Bone marrow aspirate smear; single-cell crop.
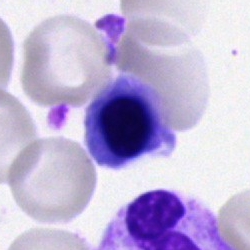 Cell — nucleated red blood cell.